Field centered on one cell. Bone marrow aspirate smear:
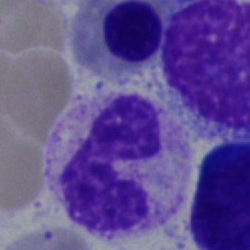Classification = segmented neutrophil.